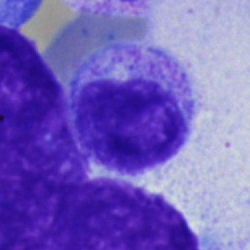

Showing a myelocyte.